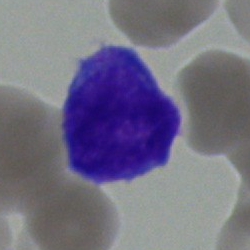

Impression — blast cell.